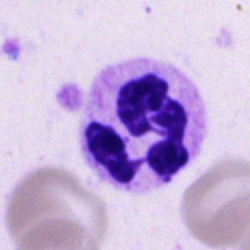 Classification — polymorphonuclear neutrophil.